Bone marrow smear: 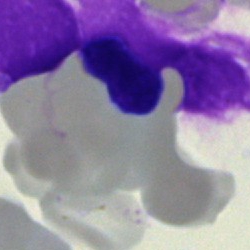Q: What cell is this?
A: Unidentifiable cell.